Romanowsky-type stain. Peripheral blood film: 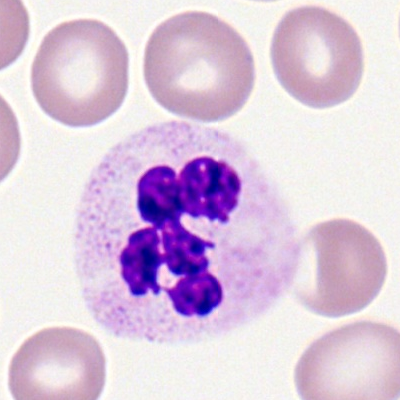Cell at the center identified as a polymorphonuclear neutrophil.